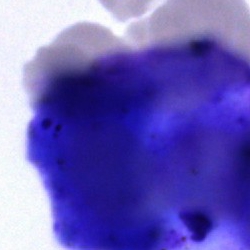Morphology → artefact.